Bone marrow smear. 40× oil immersion. Image size 250×250 — 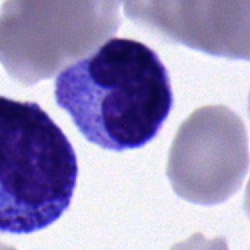
Q: What type of cell is this?
A: This is a metamyelocyte.